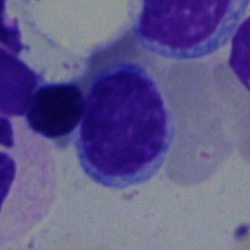
{"cell_type": "lymphocyte"}